Bone marrow aspirate smear.
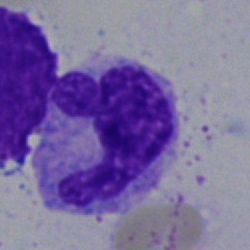
The classification is monocyte.